Bone marrow smear
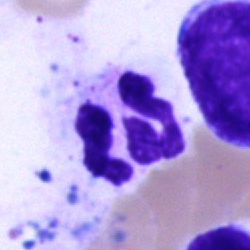Cell — neutrophil (segmented).